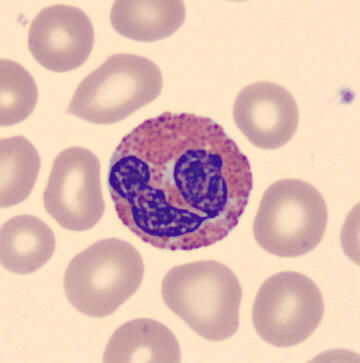Showing an eosinophilic granulocyte.